Bone marrow smear
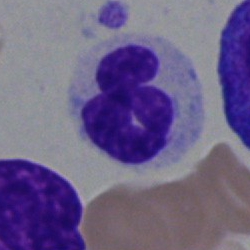A polymorphonuclear neutrophil.